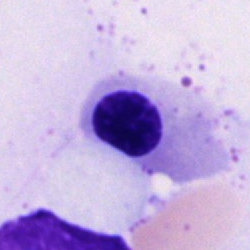
Single-cell crop from a bone marrow smear: nucleated red blood cell.